Bone marrow smear. 40× oil immersion
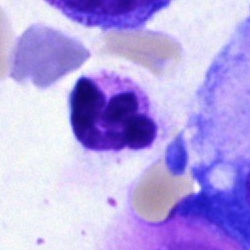

The cell shown is a neutrophil (segmented).